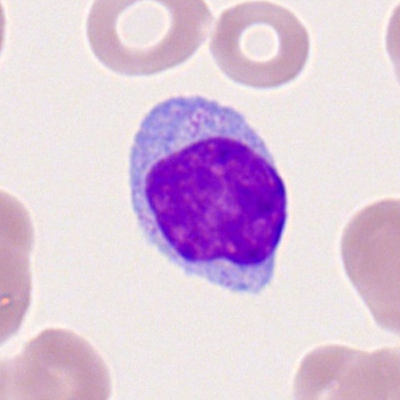
Morphological class = lymphocyte.